Cropped around one cell; bone marrow smear:
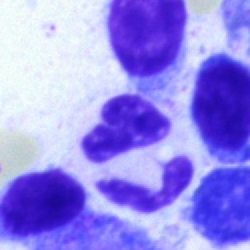

A polymorphonuclear neutrophil.